Bone marrow aspirate smear — 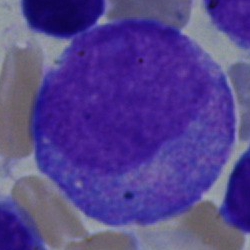Q: What is the morphological classification of this cell?
A: It is a promyelocyte.